Bone marrow aspirate smear; 250×250; cell of interest centered in the field:
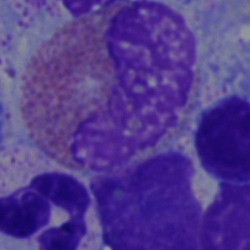 {"cell_type": "eosinophilic granulocyte", "lineage": "myeloid"}